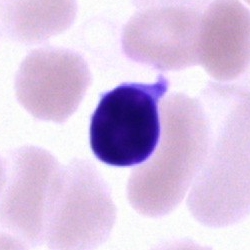 This is a lymphocyte.